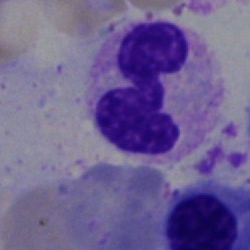Morphological class: segmented neutrophil.